Peripheral blood smear. Image size 400×400
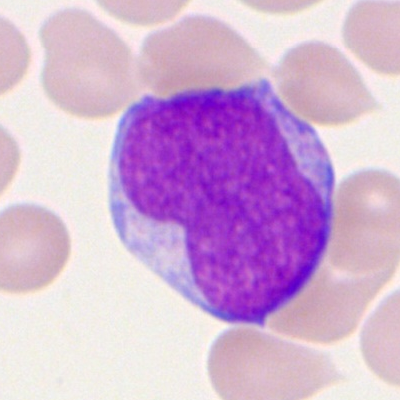 Showing a myeloid blast.